Bone marrow smear — 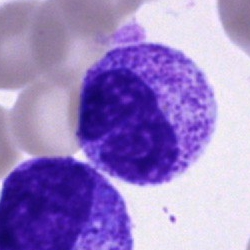The classification is stab cell.